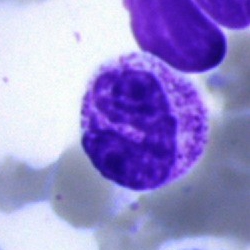
Cell = neutrophil (band).